Peripheral blood film · Romanowsky-stained · brightfield, 100× oil-immersion objective
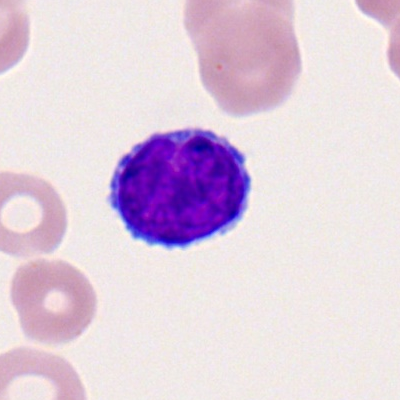
Morphology → lymphocyte.